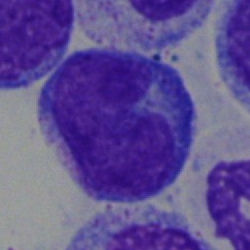The cell is monocyte.